Bone marrow smear
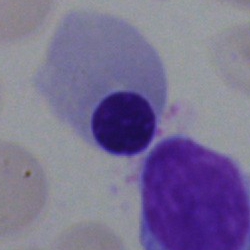
Nucleated red blood cell.